Bone marrow aspirate smear.
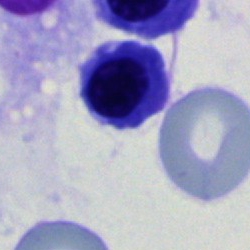 This is a nucleated red cell.